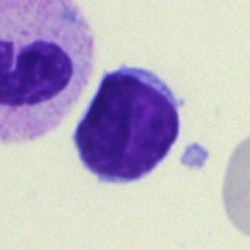{"cell_type": "lymphocyte", "lineage": "lymphoid"}